Bone marrow aspirate smear — 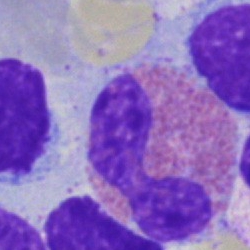
Cell at the center identified as an eosinophilic granulocyte.